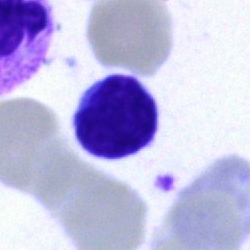Classification = lymphocyte.